Bone marrow smear.
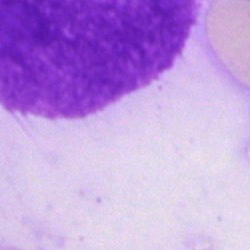Classification = artifact.